Bone marrow aspirate smear
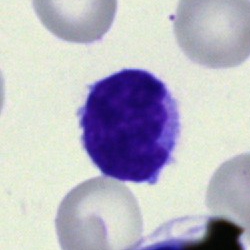 Morphology consistent with a lymphocyte.